Bone marrow smear
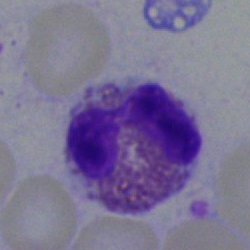 Q: What type of cell is this?
A: An eosinophilic granulocyte.